Bone marrow smear — 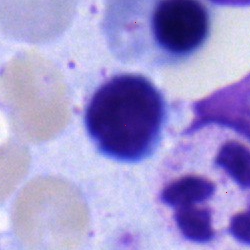Specimen: bone marrow smear.
Morphological class: lymphocyte.